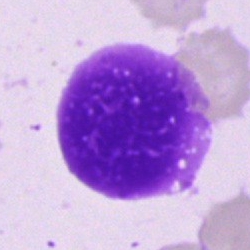

Classification: artifact.